Brightfield, 40× oil-immersion objective; bone marrow smear; May-Grünwald-Giemsa stain: 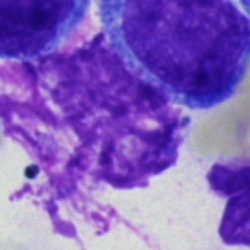

Q: What is shown here?
A: An artefact.